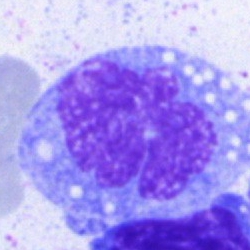

Q: What is the morphological classification of this cell?
A: Monocyte.